Field centered on one cell. 40× objective, oil immersion. Bone marrow smear
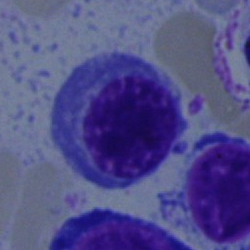Specimen: bone marrow aspirate smear.
Classification: normoblast.